Bone marrow smear: 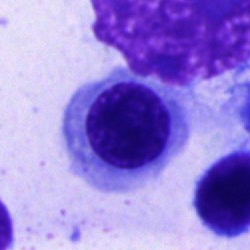 The cell type is normoblast.